Peripheral blood film.
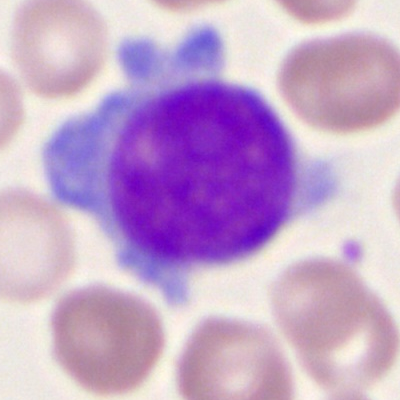 The cell shown is a myeloblast.